Bone marrow smear: 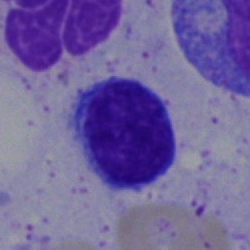 Impression → lymphocyte.